Bone marrow aspirate smear; brightfield, 40× oil-immersion objective; 250×250: 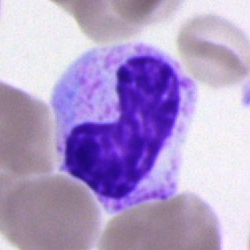 Q: What cell is this?
A: This is a neutrophil (band).